May-Grünwald-Giemsa stain; bone marrow aspirate smear; field centered on one cell.
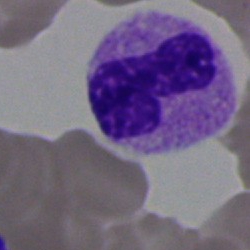
Morphology → stab cell.